Pappenheim-stained. Bone marrow smear — 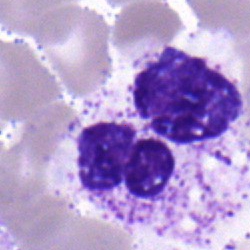

Q: What is the morphological classification of this cell?
A: It is a neutrophil (segmented).